Bone marrow aspirate smear.
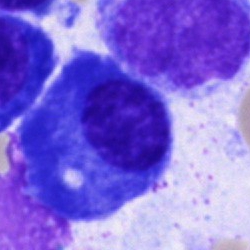 Morphology — plasma cell.